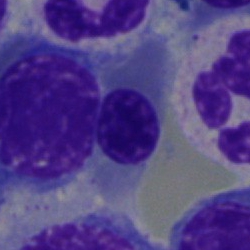

Classification: erythroblast.